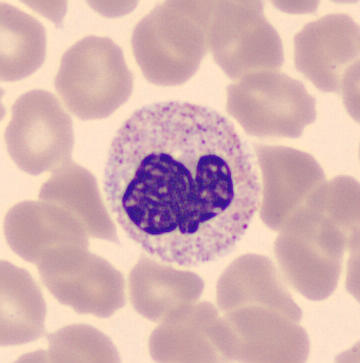

Showing a neutrophil (segmented).